Pappenheim-stained. Brightfield microscopy, 40× oil immersion. Bone marrow smear:
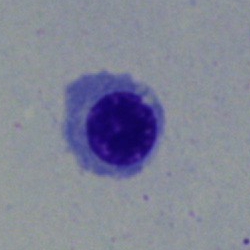
Q: What cell is this?
A: It is an erythroblast.